Bone marrow aspirate smear
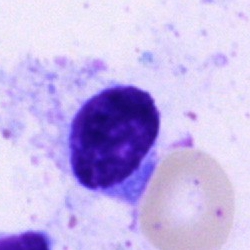 Specimen: bone marrow smear.
Cell: lymphocyte.
Lineage: lymphoid.